250×250 px · bone marrow aspirate smear
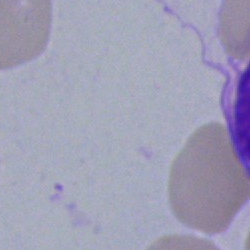 The cell shown is an artifact.